Bone marrow smear.
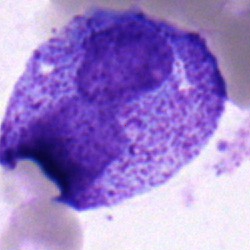

Morphological class — blast.